Peripheral blood smear
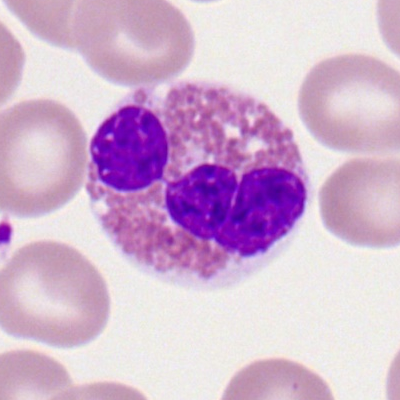Cell = eosinophil.